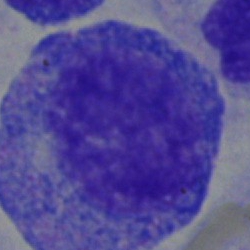 Q: What is shown here?
A: Promyelocyte.